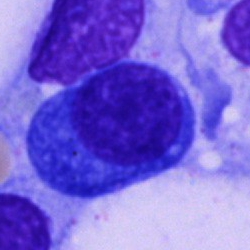

{"cell_type": "plasma cell", "lineage": "lymphoid"}